Bone marrow smear
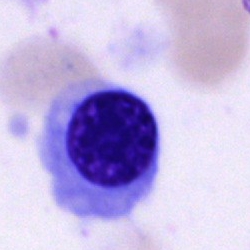
Morphological class: nucleated red blood cell.